Bone marrow aspirate smear — 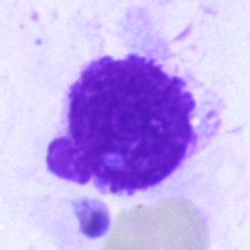

Artefact.